Bone marrow smear:
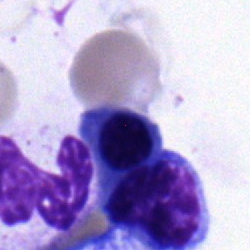

Classification: nucleated red cell.